Bone marrow aspirate smear: 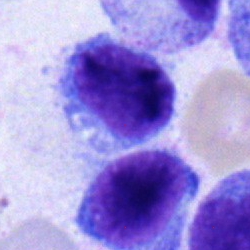

Q: What cell is this?
A: Lymphocyte.